Bone marrow aspirate smear.
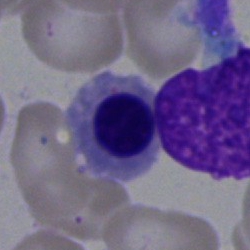 Q: What is the morphological classification of this cell?
A: It is a normoblast.